Bone marrow smear.
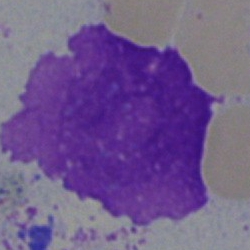

This is an artifact.